Brightfield microscopy, 40× oil immersion. Bone marrow smear.
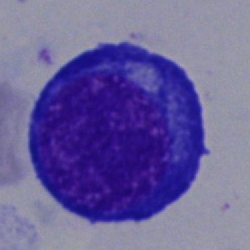A nucleated red cell.